May-Grünwald-Giemsa/Pappenheim stain; bone marrow smear; 250×250
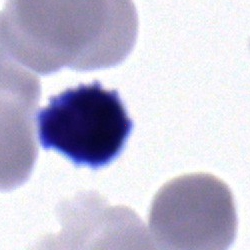
Classification: lymphocyte.